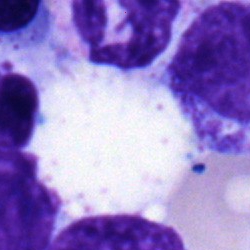
Cell at the center identified as a polymorphonuclear neutrophil.